Bone marrow smear.
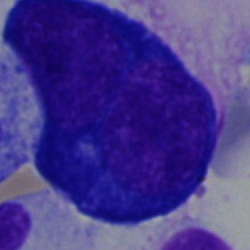 Morphology — proerythroblast.